MGG-stained · bone marrow smear:
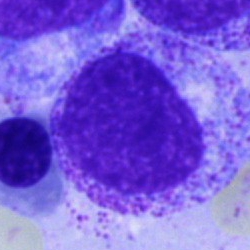Q: Identify the cell.
A: A myelocyte.